Bone marrow aspirate smear: 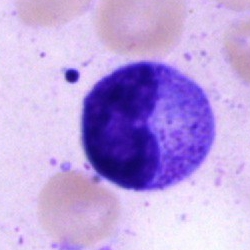 Q: What type of cell is this?
A: It is a metamyelocyte.